Bone marrow smear; field centered on one cell; 40× oil immersion.
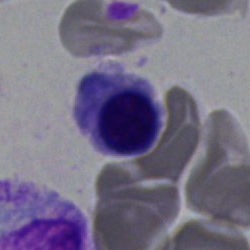 Showing a nucleated red cell.